Bone marrow aspirate smear · brightfield, 40× oil-immersion objective · 250 by 250 pixels: 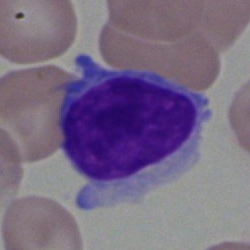 Impression → lymphocyte.